Peripheral blood film · image size 400×400: 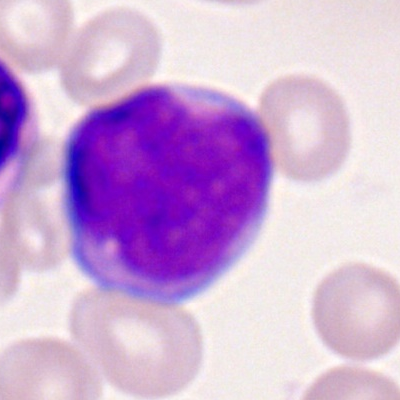

Morphology consistent with a myeloblast.